May-Grünwald-Giemsa/Pappenheim stain. 250×250 px. Bone marrow aspirate smear.
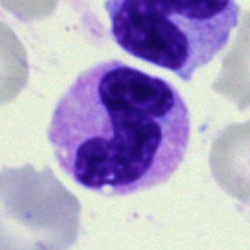

Showing a neutrophil (segmented).